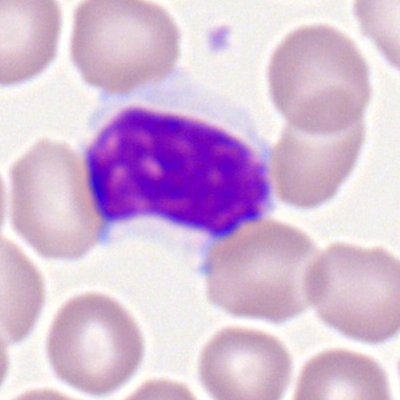
Q: Identify the cell.
A: A lymphocyte.